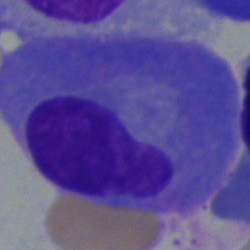
Q: Identify the cell.
A: Plasma cell.